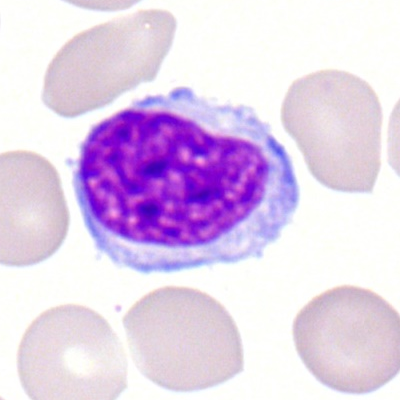

Q: What cell is this?
A: It is a typical lymphocyte.